Bone marrow aspirate smear
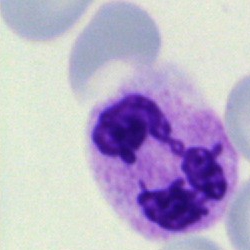

Impression — segmented neutrophil.